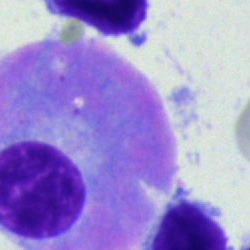Bone marrow smear showing a plasma cell.